May-Grünwald-Giemsa/Pappenheim stain. 40× oil immersion. Bone marrow smear:
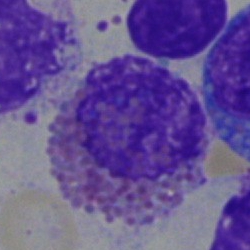

Specimen: bone marrow smear.
Morphological class: eosinophilic granulocyte.